Peripheral blood smear.
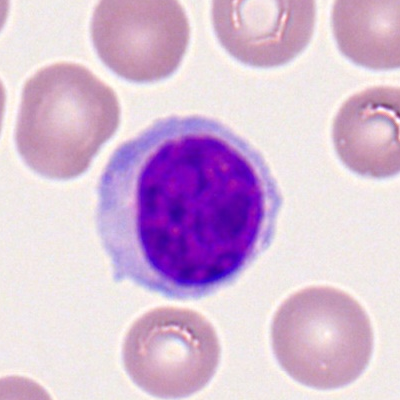Cell at the center identified as a typical lymphocyte.